Bone marrow aspirate smear
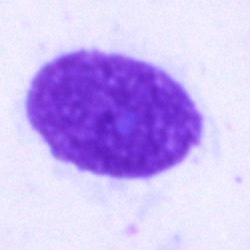 Q: What is shown here?
A: This is an artefact.